Bone marrow aspirate smear: 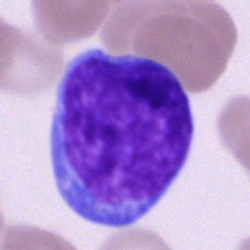 Q: Which cell type is shown here?
A: This is a blast.